May-Grünwald-Giemsa stain. 250×250 px. Bone marrow smear:
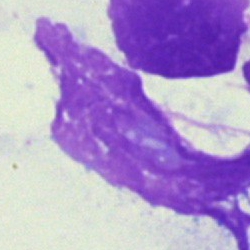
Specimen: bone marrow aspirate smear.
Cell type: artifact.